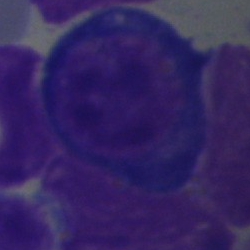 Morphology → proerythroblast.